Bone marrow smear · single-cell crop · image size 250×250
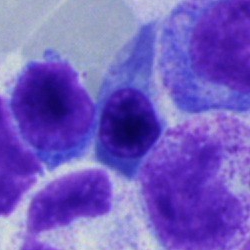
Specimen: bone marrow aspirate smear.
Classification: normoblast.